Bone marrow smear.
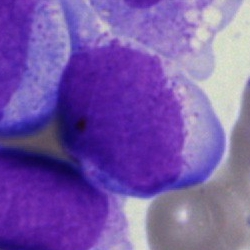
Q: What is the morphological classification of this cell?
A: Blast.